MGG-stained. Bone marrow aspirate smear
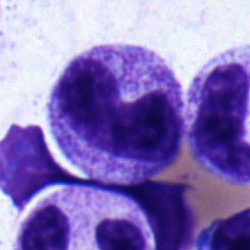Cell type = metamyelocyte.